Bone marrow aspirate smear. MGG-stained.
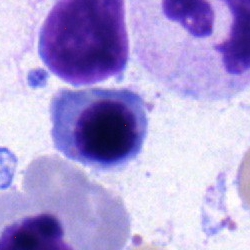
Cell type = normoblast.